Bone marrow smear. Brightfield, 40× oil-immersion objective. May-Grünwald-Giemsa stain: 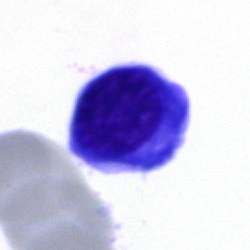 Showing a nucleated red blood cell.